Image size 250×250. Bone marrow aspirate smear. Brightfield microscopy, 40× oil immersion: 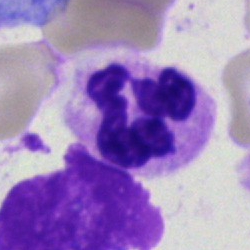

Morphology consistent with a neutrophil (segmented).